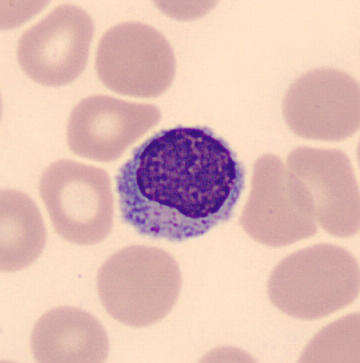

{"cell_type": "lymphocyte", "lineage": "lymphoid"}